250×250; bone marrow aspirate smear: 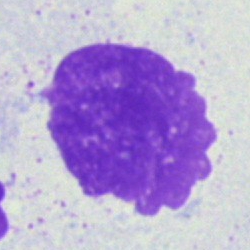Q: What is shown here?
A: This is an artifact.